Bone marrow smear:
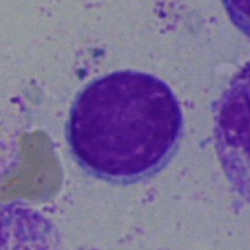Cell type = lymphocyte.